Bone marrow smear
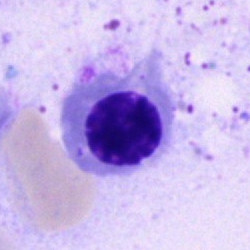Specimen: bone marrow aspirate smear.
Cell: erythroblast.
Lineage: erythroid.